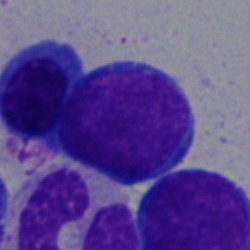Q: Which cell type is shown here?
A: Pronormoblast.